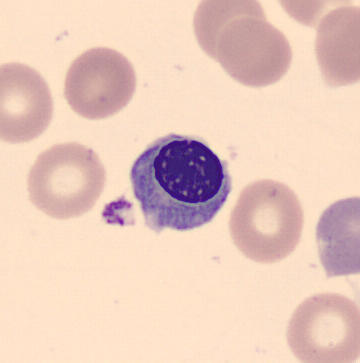
Acquisition: Peripheral blood smear.

Classification — nucleated red cell.